Peripheral blood smear — 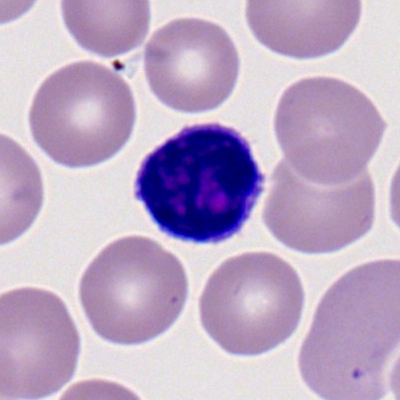A lymphocyte.